40× objective, oil immersion. Bone marrow aspirate smear.
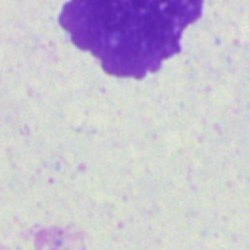

Artefact.